Bone marrow aspirate smear: 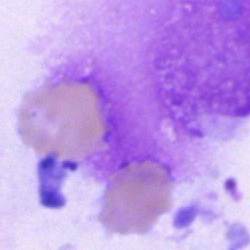Showing an artefact.